250 by 250 pixels; bone marrow aspirate smear; May-Grünwald-Giemsa/Pappenheim stain
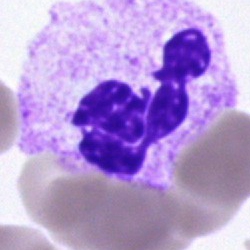

Morphology consistent with a segmented neutrophil.